Brightfield, 40× oil-immersion objective; bone marrow aspirate smear.
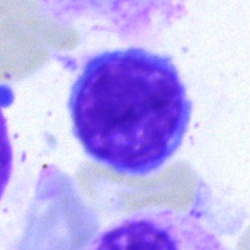
Specimen: bone marrow aspirate smear.
Cell type: lymphocyte.